Image size 250×250; 40× oil immersion; bone marrow smear
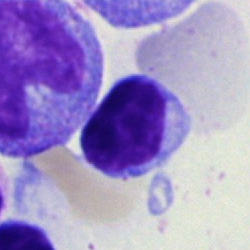
The cell type is lymphocyte.